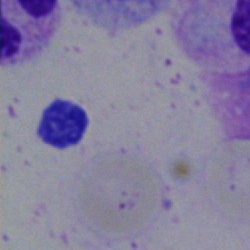 An artefact.